Romanowsky stain · peripheral blood film · single-cell crop.
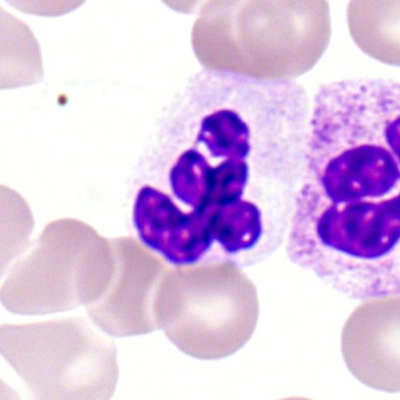

Q: What is the morphological classification of this cell?
A: It is a neutrophil (segmented).